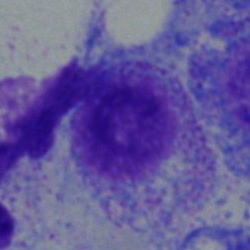

Q: Identify the cell.
A: Myelocyte.